Bone marrow aspirate smear
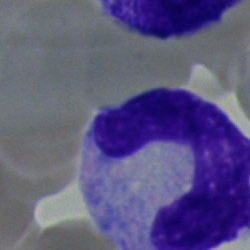 Morphological class: neutrophil (band).